Bone marrow aspirate smear
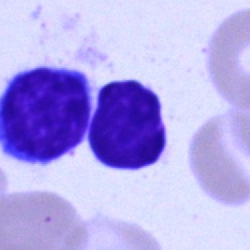
Morphological class — lymphocyte.